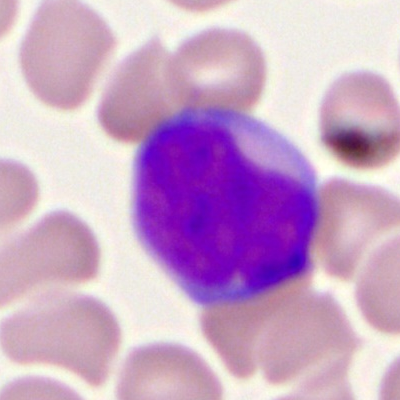Morphology → myeloblast.